Bone marrow aspirate smear
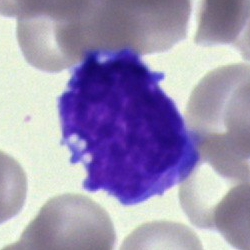
Q: What type of cell is this?
A: It is a blast cell.